Bone marrow smear
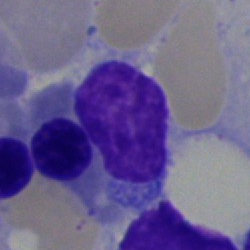
Impression — lymphocyte.